Brightfield, 40× oil-immersion objective. Bone marrow smear. Single-cell crop.
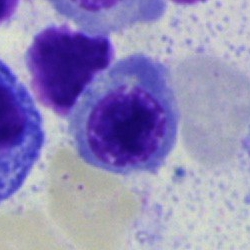
Morphology — erythroblast.